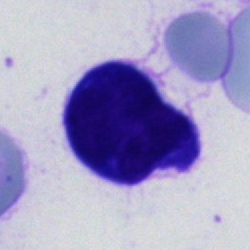

Q: What is shown here?
A: Unidentifiable cell.